Bone marrow smear. May-Grünwald-Giemsa/Pappenheim stain. Cropped around one cell — 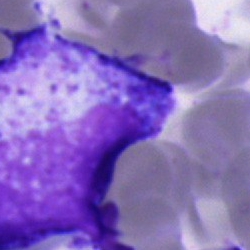Showing a progranulocyte.